Bone marrow aspirate smear: 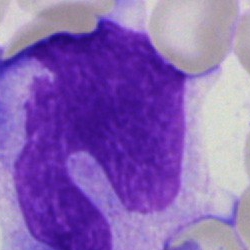Impression → artifact.